Bone marrow smear.
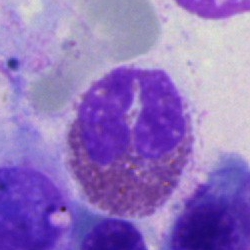
Q: What is the morphological classification of this cell?
A: This is an eosinophil.